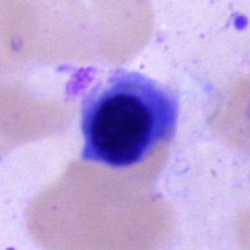
A nucleated red blood cell on a bone marrow smear.